Bone marrow aspirate smear: 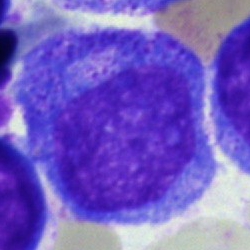
Cell type = progranulocyte.